Bone marrow smear; cropped around one cell
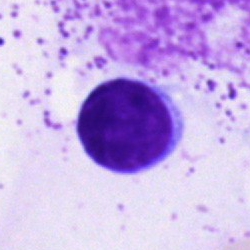

Lymphocyte.